Bone marrow aspirate smear: 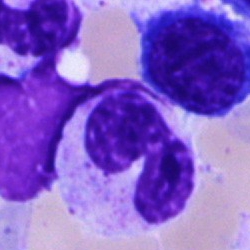
Showing a neutrophil (segmented).